250×250 px · bone marrow smear:
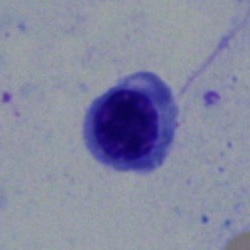Q: What cell is this?
A: This is an erythroblast.